Bone marrow smear:
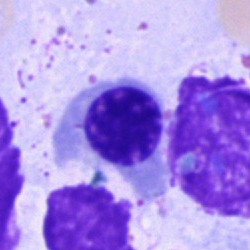

Q: What is the morphological classification of this cell?
A: A nucleated red blood cell.